Bone marrow aspirate smear.
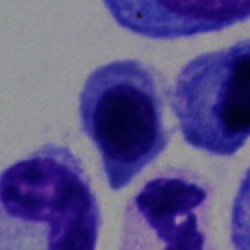 Morphology consistent with a nucleated red cell.